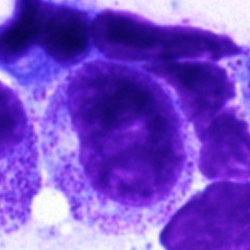

Specimen: bone marrow aspirate smear.
Cell: myelocyte.
Lineage: myeloid.